Brightfield microscopy, 40× oil immersion · bone marrow smear
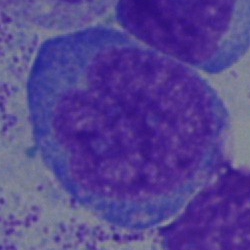 A blast.